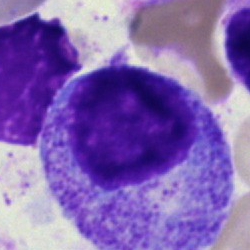Bone marrow smear showing a myelocyte.